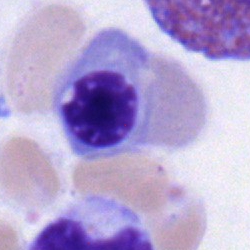 Q: What type of cell is this?
A: Nucleated red cell.